Bone marrow aspirate smear; May-Grünwald-Giemsa stain.
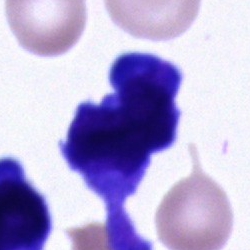 Impression → unidentifiable cell.